Bone marrow aspirate smear: 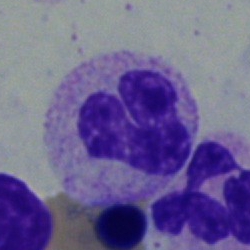
A band neutrophil.